Bone marrow smear: 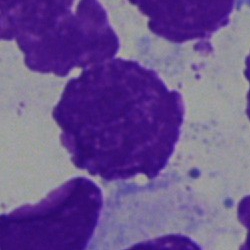Artifact.